Bone marrow aspirate smear.
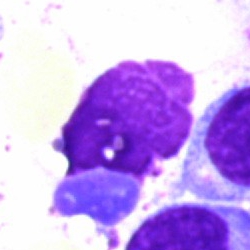

An artefact.